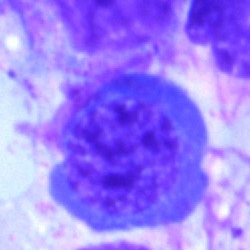

Specimen: bone marrow smear.
Morphological class: erythroblast.
Lineage: erythroid.